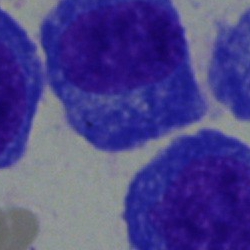

Plasmacyte.